Bone marrow smear — 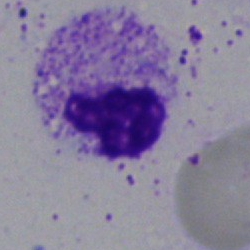

The cell type is polymorphonuclear neutrophil.